Bone marrow aspirate smear.
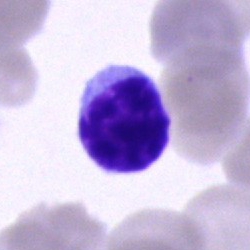
The cell is lymphocyte.